Peripheral blood smear
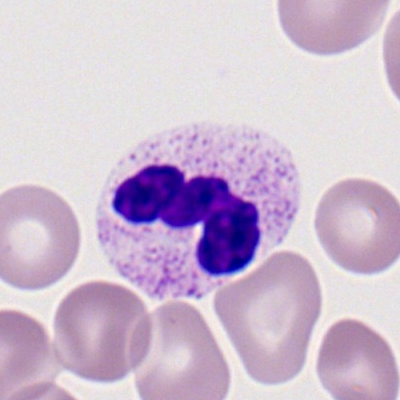

This is a neutrophil (segmented).